Brightfield microscopy, 40× oil immersion; field centered on one cell; bone marrow smear:
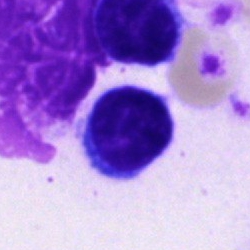 Cell type = lymphocyte.